Peripheral blood smear.
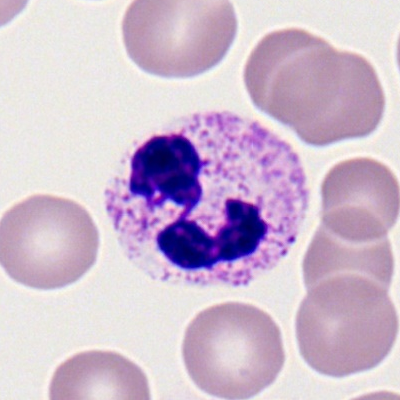
A segmented neutrophil.